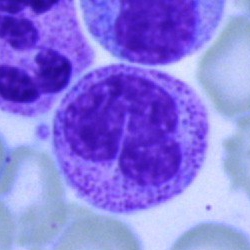

Morphology consistent with a band-form neutrophil.